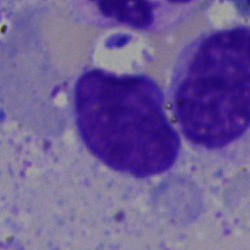
A lymphocyte.